Peripheral blood smear · cropped around one cell: 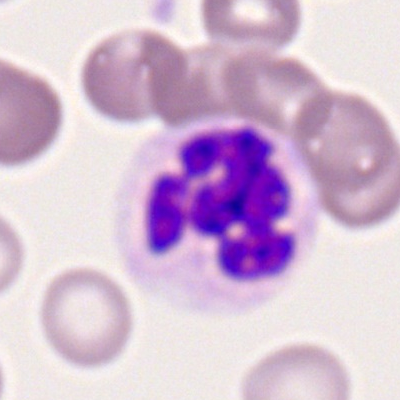
Morphology → segmented neutrophil.